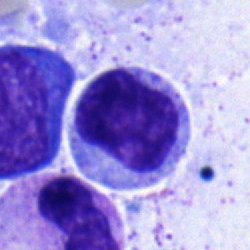 This is a myelocyte.